Bone marrow smear — 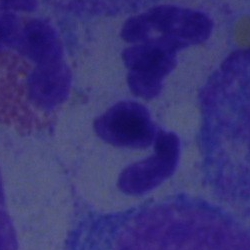Cell type = neutrophil (segmented).